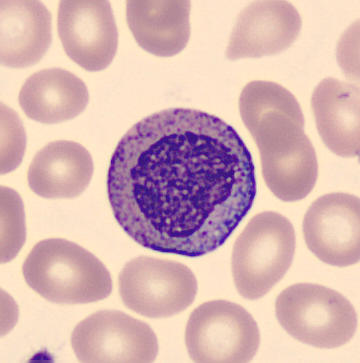

Identified as a myelocyte.